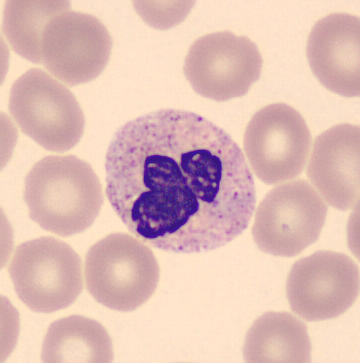 Peripheral blood film · CellaVision DM96. Showing a polymorphonuclear neutrophil.